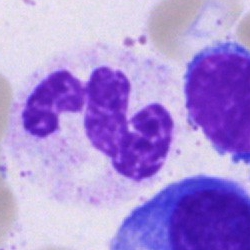 Morphology → segmented neutrophil.